Peripheral blood film:
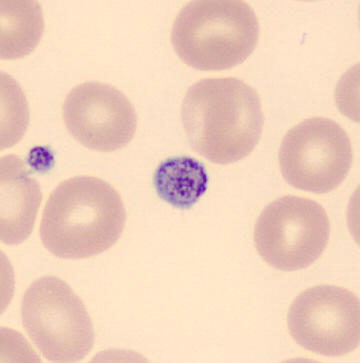
The cell type is platelet.